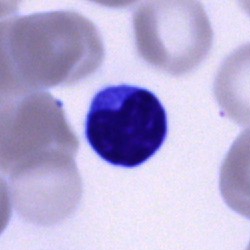
Single-cell crop from a bone marrow smear: lymphocyte.